Brightfield microscopy, 40× oil immersion · bone marrow aspirate smear · May-Grünwald-Giemsa stain:
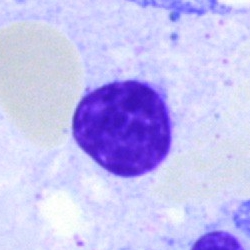 Morphology → artifact.